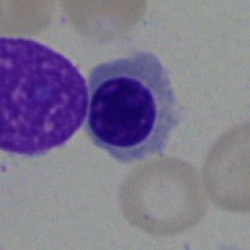 The classification is nucleated red blood cell.